Bone marrow smear. Single-cell crop. May-Grünwald-Giemsa stain:
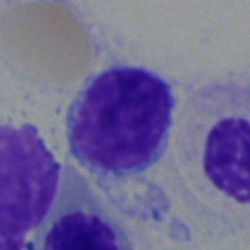

Classification — lymphocyte.